Bone marrow aspirate smear — 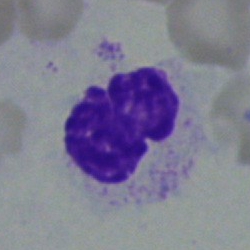Q: What type of cell is this?
A: It is a polymorphonuclear neutrophil.